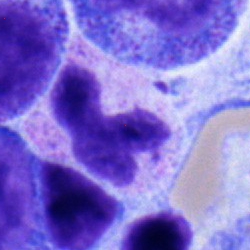Q: Which cell type is shown here?
A: It is a neutrophil (segmented).